Bone marrow aspirate smear: 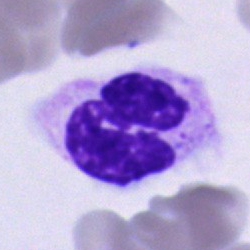

Classification — neutrophil (segmented).